Pappenheim-stained · bone marrow smear — 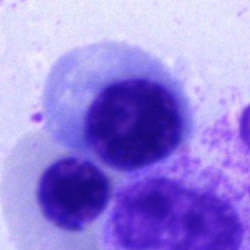
Cell type: nucleated red blood cell.